Bone marrow aspirate smear:
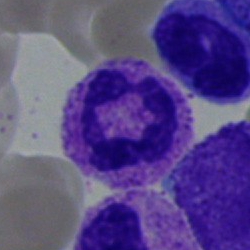Impression → polymorphonuclear neutrophil.